Brightfield, 40× oil-immersion objective · bone marrow aspirate smear · single-cell crop — 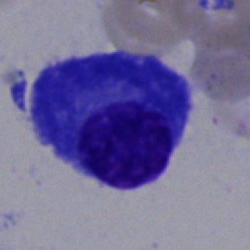
Q: Which cell type is shown here?
A: This is a plasma cell.